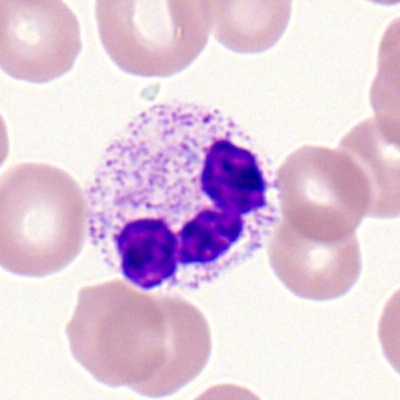Morphology → neutrophil (segmented).